Cropped around one cell; bone marrow aspirate smear — 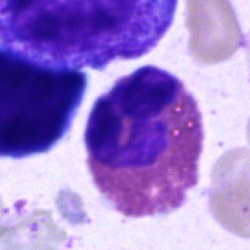Specimen: bone marrow smear.
Classification: eosinophilic granulocyte.
Lineage: myeloid.